Bone marrow smear · 250×250 px: 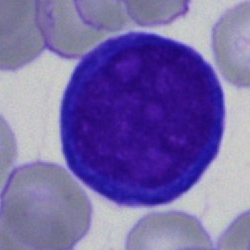 Specimen: bone marrow aspirate smear.
Cell type: pronormoblast.
Lineage: erythroid.